Bone marrow smear — 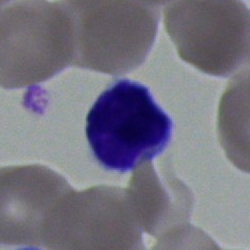

Classification = lymphocyte.